Bone marrow smear
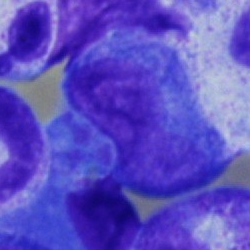Cell type = plasma cell.